Bone marrow smear.
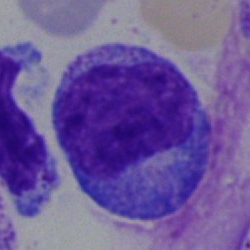
Cell type = promyelocyte.